Bone marrow smear: 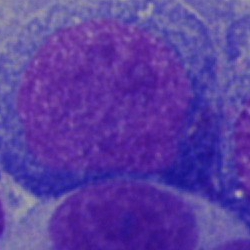
The cell type is blast.